Bone marrow aspirate smear — 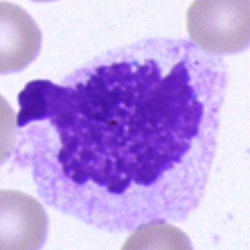Q: What is the morphological classification of this cell?
A: Unidentifiable cell.